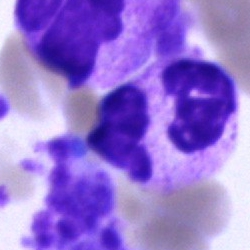
Specimen: bone marrow smear.
Classification: neutrophil (segmented).
Lineage: myeloid.